Bone marrow aspirate smear. 250 by 250 pixels. MGG-stained
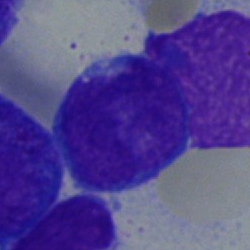Classification = blast cell.